Bone marrow aspirate smear:
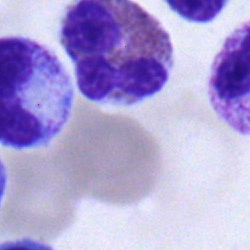The morphological class is eosinophil.